Bone marrow aspirate smear:
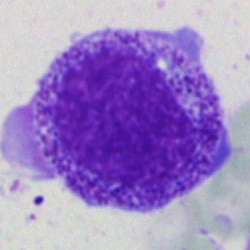

Morphology — progranulocyte.